Peripheral blood film; Romanowsky-type stain; 100× oil immersion.
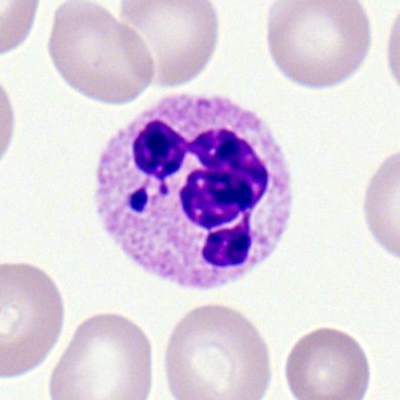
Q: Which cell type is shown here?
A: Segmented neutrophil.